Bone marrow smear
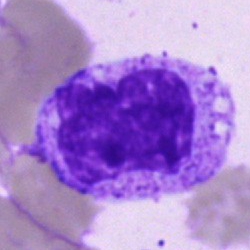 {"cell_type": "artifact"}